Bone marrow smear: 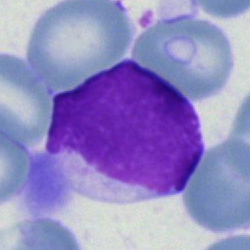

The cell type is lymphocyte.